250×250 px · bone marrow smear
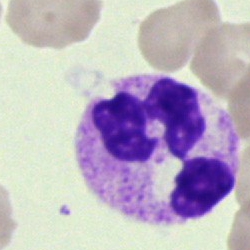 Q: What type of cell is this?
A: It is a neutrophil (segmented).